Bone marrow smear · May-Grünwald-Giemsa stain
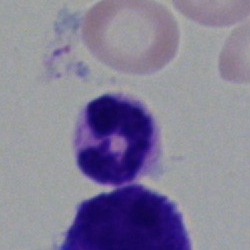
Showing a neutrophil (segmented).